250×250. Bone marrow aspirate smear.
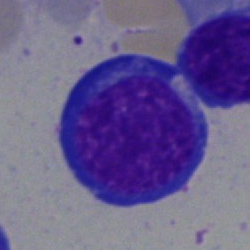 Q: What cell is this?
A: It is a nucleated red cell.